Bone marrow aspirate smear: 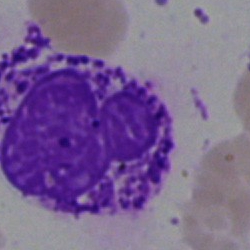 Morphological class: basophil.